Bone marrow aspirate smear: 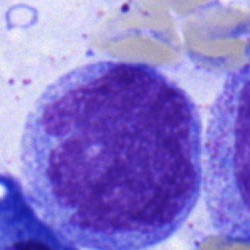 Impression — progranulocyte.